Bone marrow smear; single-cell crop:
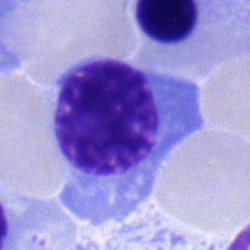 Cell — erythroblast.